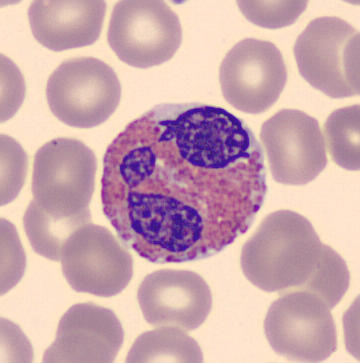 Image: Peripheral blood smear. MGG-stained. Cell = eosinophilic granulocyte.